Bone marrow smear. 250×250 px: 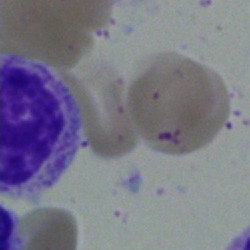 Classification — artifact.